Brightfield microscopy, 40× oil immersion. Bone marrow smear
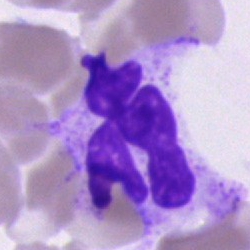

A polymorphonuclear neutrophil.